Bone marrow aspirate smear. MGG-stained. 250×250
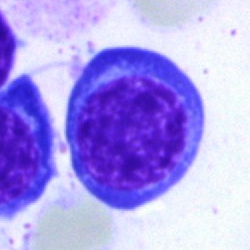Morphological class — nucleated red cell.